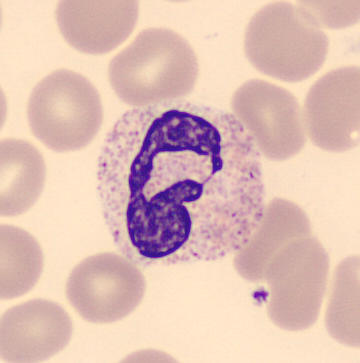

Specimen: peripheral blood film.
Morphological class: polymorphonuclear neutrophil.
Lineage: myeloid.